Bone marrow aspirate smear: 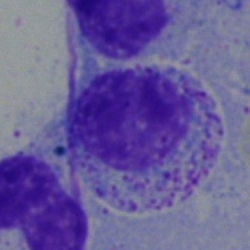

Cell = monocyte.